Bone marrow smear
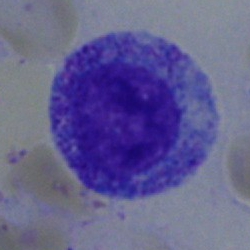
Classification — myelocyte.